May-Grünwald-Giemsa/Pappenheim stain; cropped around one cell; bone marrow aspirate smear
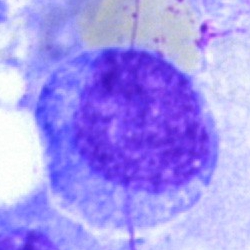

{"cell_type": "promyelocyte"}